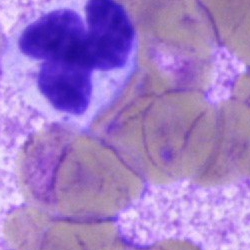
Cell: neutrophil (segmented).